Bone marrow smear: 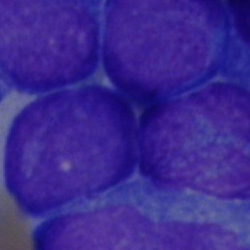
Morphology → blast.